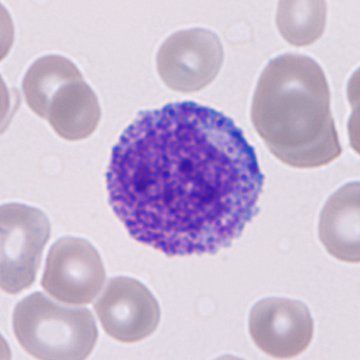

Morphology consistent with a granulocyte precursor.